Bone marrow smear:
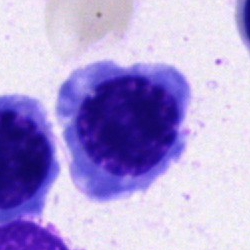The cell shown is an erythroblast.